Bone marrow smear — 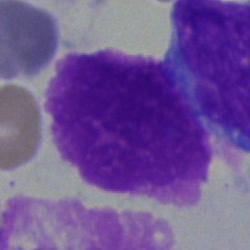 Q: What is shown here?
A: It is an artefact.